Bone marrow smear — 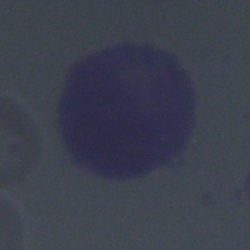Showing an unidentifiable cell.